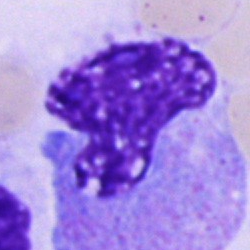 {"cell_type": "unidentifiable cell"}